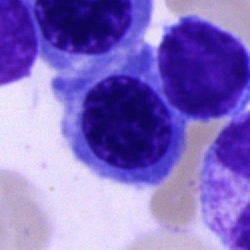
Bone marrow smear showing a nucleated red blood cell.